Bone marrow aspirate smear. Brightfield microscopy, 40× oil immersion. Single-cell crop
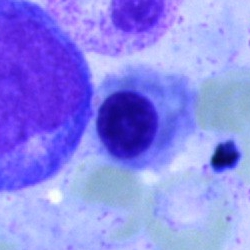
Specimen: bone marrow smear.
Morphological class: erythroblast.
Lineage: erythroid.